Bone marrow smear.
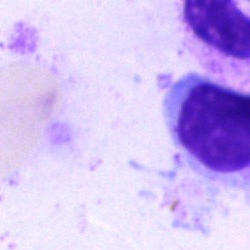
Specimen: bone marrow smear.
Morphological class: artefact.